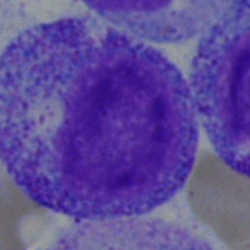Morphology — progranulocyte.